400 by 400 pixels · peripheral blood smear.
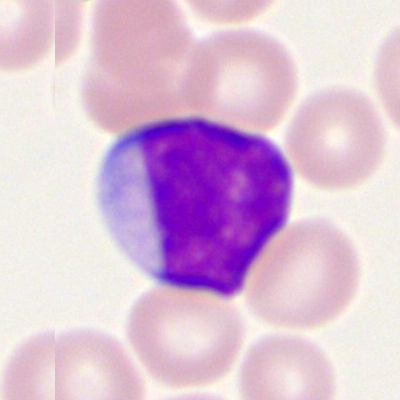 Specimen: peripheral blood smear.
Morphological class: myeloid blast.
Lineage: myeloid.